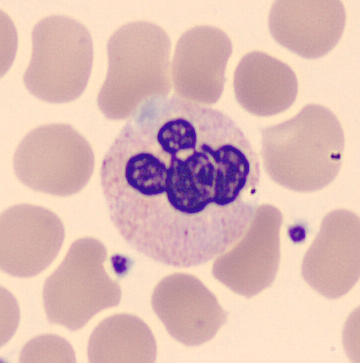
Peripheral blood film.

The cell shown is a polymorphonuclear neutrophil.